40× oil immersion; bone marrow aspirate smear; May-Grünwald-Giemsa/Pappenheim stain: 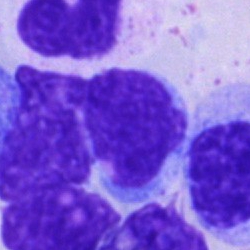

Specimen: bone marrow smear.
Cell: artifact.